Cropped around one cell; bone marrow smear.
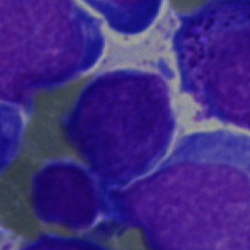

Specimen: bone marrow smear.
Cell type: blast.